Bone marrow aspirate smear:
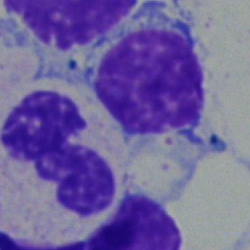

Showing a lymphocyte.